Bone marrow smear — 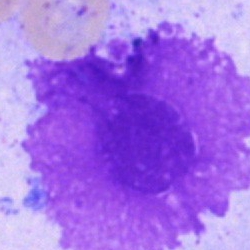 The classification is artifact.